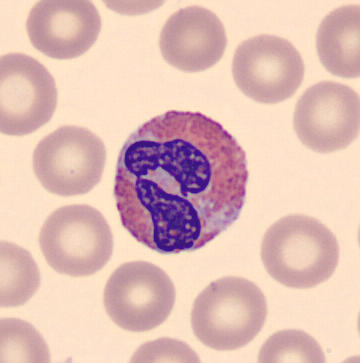 {"cell_type": "eosinophil", "lineage": "myeloid"}